Bone marrow aspirate smear · image size 250×250
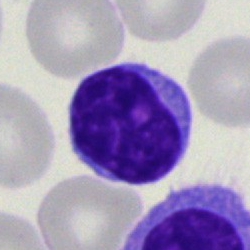
The morphological class is lymphocyte.